250×250; bone marrow aspirate smear — 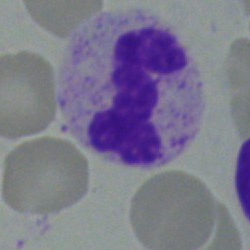

Specimen: bone marrow smear.
Cell type: neutrophil (segmented).
Lineage: myeloid.